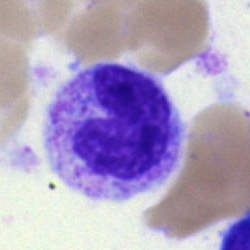 Q: What is shown here?
A: This is a band neutrophil.